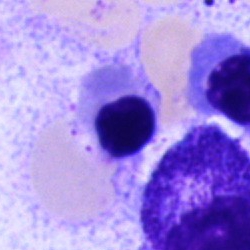

Morphology consistent with an erythroblast.